Brightfield microscopy, 40× oil immersion · bone marrow smear.
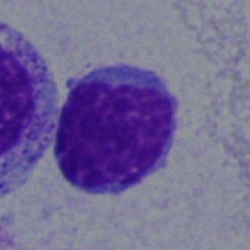 Specimen: bone marrow aspirate smear.
Morphological class: lymphocyte.